40× objective, oil immersion; bone marrow smear: 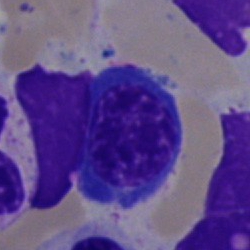Cell at the center identified as an erythroblast.